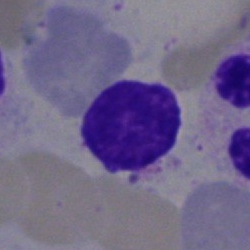
The cell is artefact.